250×250. Bone marrow smear: 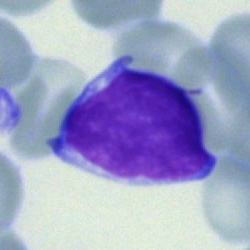 {"cell_type": "lymphocyte", "lineage": "lymphoid"}